Bone marrow smear · 40× objective, oil immersion.
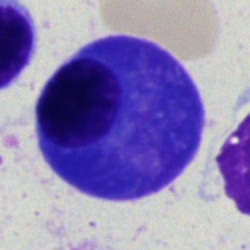

Morphological class — plasma cell.